Bone marrow smear · Pappenheim-stained — 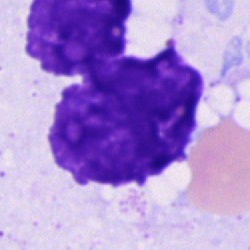 Cell type — artifact.